Bone marrow aspirate smear:
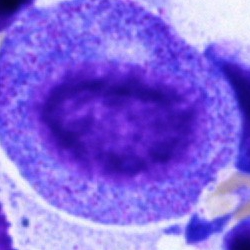
Impression → promyelocyte.